Bone marrow aspirate smear — 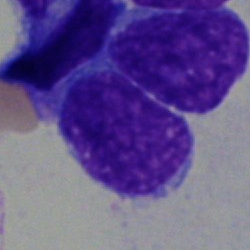Specimen: bone marrow smear.
Morphological class: blast.